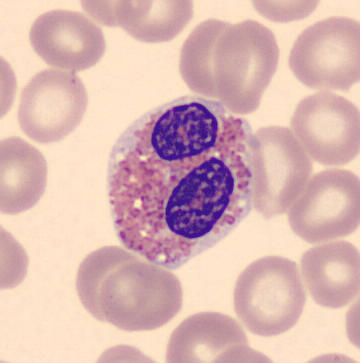Morphological class = eosinophil. Peripheral blood smear.